Bone marrow smear; single-cell crop.
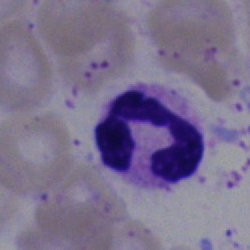
Q: Identify the cell.
A: A neutrophil (segmented).